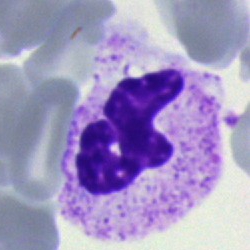Impression → segmented neutrophil.